Bone marrow aspirate smear:
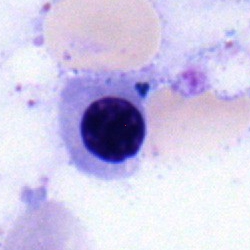Erythroblast.